40× objective, oil immersion; bone marrow smear
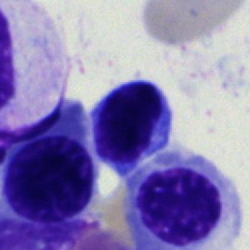Specimen: bone marrow smear.
Classification: lymphocyte.